Bone marrow aspirate smear
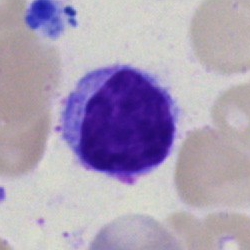

This is a lymphocyte.